Single-cell crop; bone marrow aspirate smear: 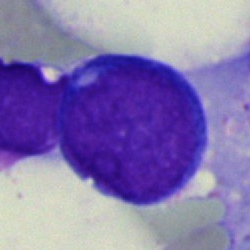Morphology — proerythroblast.